Bone marrow aspirate smear: 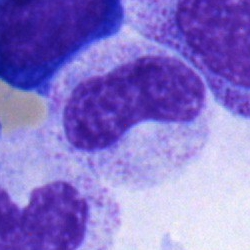A neutrophil (band).